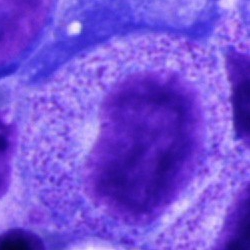

Morphology consistent with a promyelocyte.